Bone marrow smear; 40× objective, oil immersion; cell of interest centered in the field.
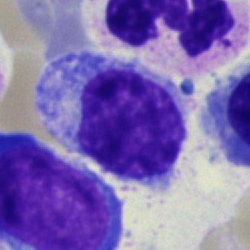Q: Which cell type is shown here?
A: Lymphocyte.